Bone marrow aspirate smear. Brightfield, 40× oil-immersion objective: 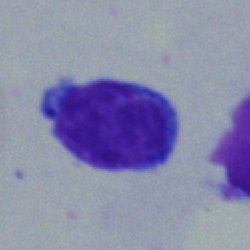
{"cell_type": "lymphocyte", "lineage": "lymphoid"}